Bone marrow smear
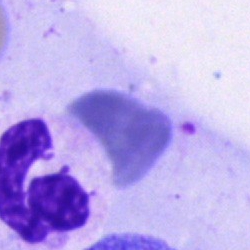Specimen: bone marrow aspirate smear.
Cell: neutrophil (segmented).
Lineage: myeloid.